Peripheral blood smear
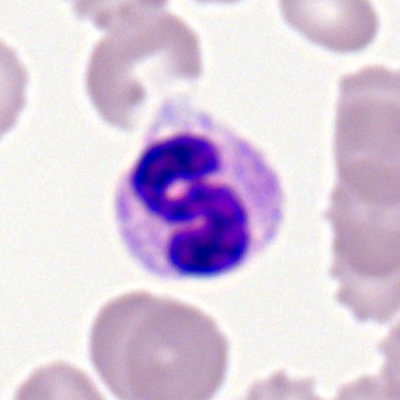 Morphology → segmented neutrophil.